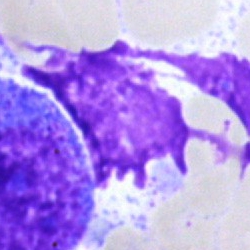 Single-cell crop from a bone marrow smear: artifact.